Bone marrow aspirate smear; 250×250 px
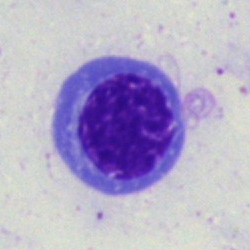
Q: What type of cell is this?
A: Normoblast.